Bone marrow aspirate smear:
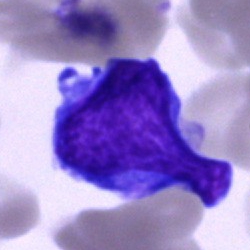

Morphology consistent with a blast.